Bone marrow aspirate smear
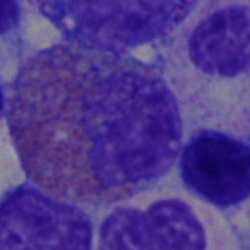

The cell shown is an eosinophilic granulocyte.